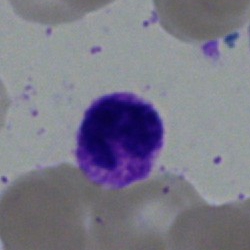

Cell type = neutrophil (segmented).